Bone marrow aspirate smear · 250×250 · May-Grünwald-Giemsa/Pappenheim stain — 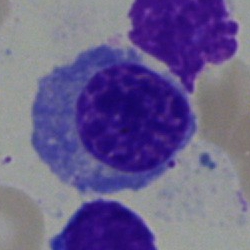 Q: What is the morphological classification of this cell?
A: A nucleated red cell.